Bone marrow smear · single-cell crop: 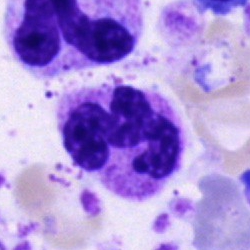 Cell at the center identified as a polymorphonuclear neutrophil.